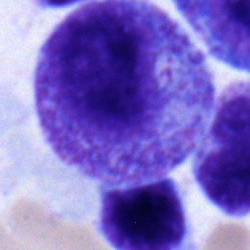

Bone marrow aspirate smear, cell at the center — promyelocyte.